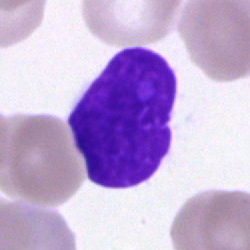

Artifact.